May-Grünwald-Giemsa/Pappenheim stain. Bone marrow smear
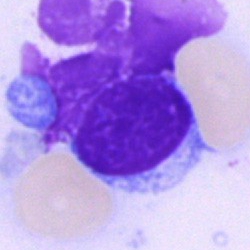Specimen: bone marrow aspirate smear.
Morphological class: lymphocyte.
Lineage: lymphoid.